Bone marrow smear; May-Grünwald-Giemsa/Pappenheim stain; 250×250 px
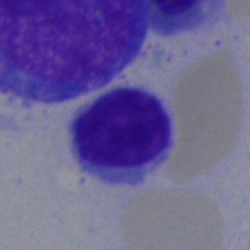Classification: lymphocyte.